Bone marrow smear — 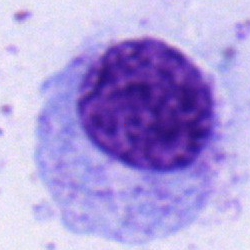

Q: Which cell type is shown here?
A: This is a myelocyte.